Bone marrow smear — 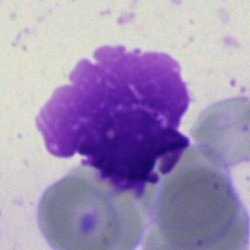

Q: What is shown here?
A: An artefact.